Peripheral blood film
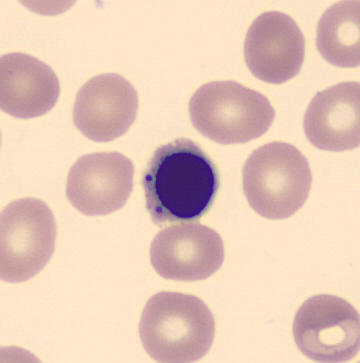

Normoblast.